Brightfield, 100× oil-immersion objective. Peripheral blood film:
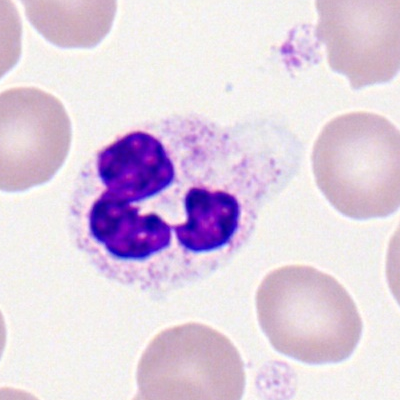Showing a neutrophil (segmented).